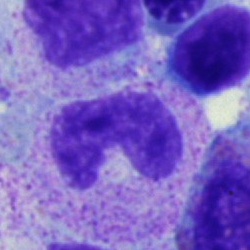

A neutrophil (band).